Bone marrow smear · MGG-stained: 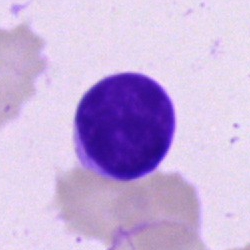

Cell — lymphocyte.